Bone marrow aspirate smear
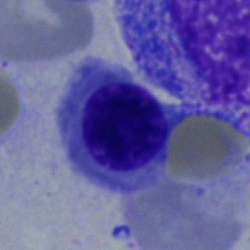 Erythroblast.